Bone marrow aspirate smear — 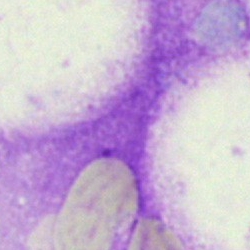Q: What is shown here?
A: This is an artifact.